May-Grünwald-Giemsa/Pappenheim stain. Bone marrow aspirate smear. 250×250 px: 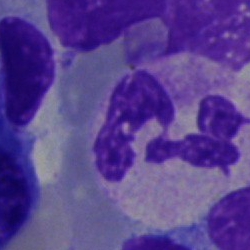 {"cell_type": "neutrophil (segmented)"}